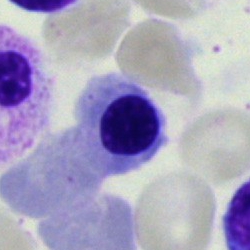 This is a nucleated red blood cell.